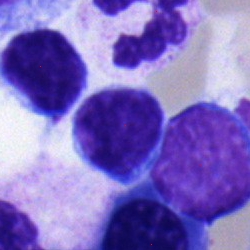

Single-cell crop from a bone marrow smear: lymphocyte.